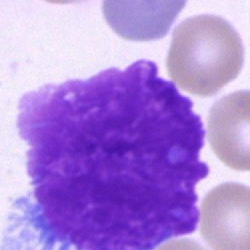 Classification = artifact.